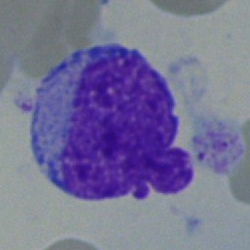 Cell: blast cell.